Bone marrow smear · image size 250×250.
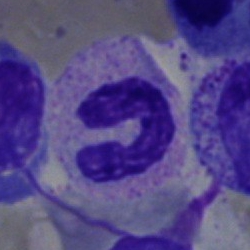 Impression → segmented neutrophil.